Pappenheim-stained; cell of interest centered in the field; bone marrow aspirate smear.
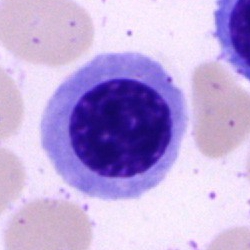
Q: Identify the cell.
A: Nucleated red cell.